Bone marrow aspirate smear. Image size 250×250 — 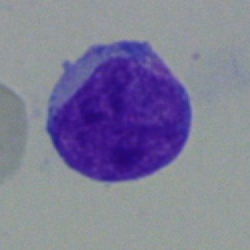
{"cell_type": "blast"}